Bone marrow aspirate smear
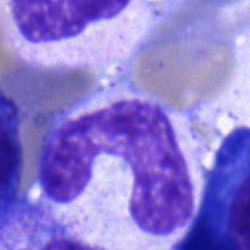

Cell type = neutrophil (band).